Bone marrow aspirate smear
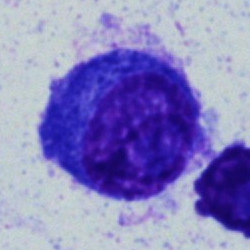 Morphological class — plasma cell.